250×250 · MGG-stained · bone marrow aspirate smear: 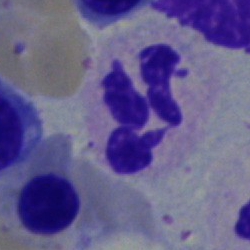
The morphological class is segmented neutrophil.